May-Grünwald-Giemsa/Pappenheim stain; 250×250 px; bone marrow smear — 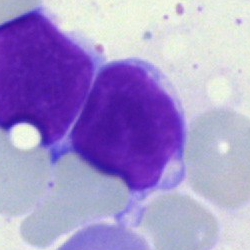 Cell type = lymphocyte.